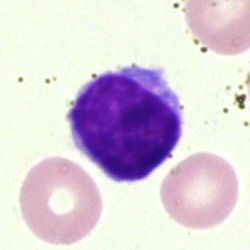 Impression — lymphocyte.